Bone marrow aspirate smear:
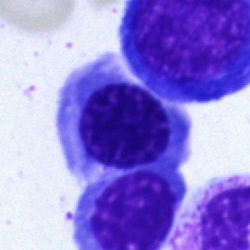

Q: What is shown here?
A: This is a nucleated red cell.